Bone marrow aspirate smear.
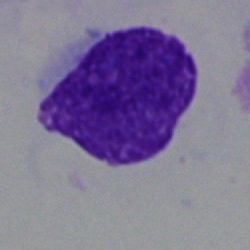

{"cell_type": "artefact"}